Bone marrow smear:
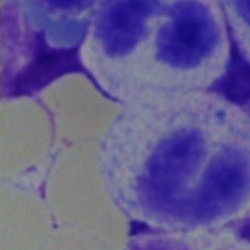
A stab cell.